May-Grünwald-Giemsa/Pappenheim stain; bone marrow aspirate smear: 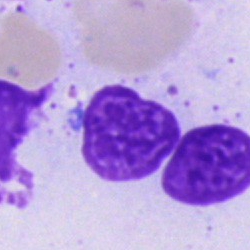

Cell = artifact.